Brightfield microscopy, 40× oil immersion; bone marrow smear; May-Grünwald-Giemsa stain — 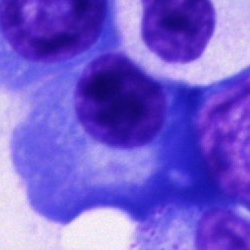A plasmacyte.